May-Grünwald-Giemsa/Pappenheim stain; bone marrow aspirate smear:
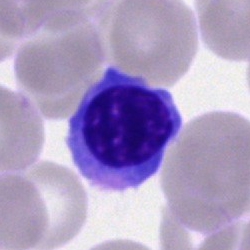Specimen: bone marrow aspirate smear.
Cell type: nucleated red cell.